Bone marrow smear
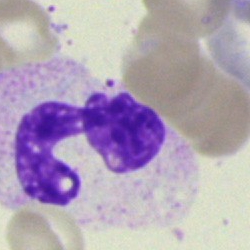Morphology → neutrophil (segmented).